Bone marrow aspirate smear · single-cell crop · Pappenheim-stained:
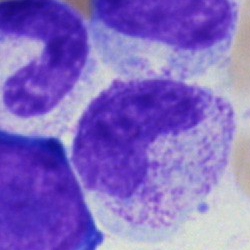This is a band neutrophil.